Bone marrow aspirate smear
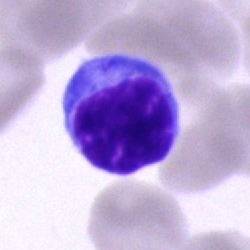Specimen: bone marrow smear.
Cell: lymphocyte.